Bone marrow aspirate smear
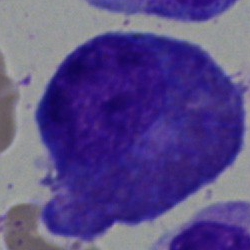The cell shown is an eosinophil.